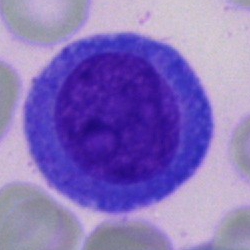 Q: Identify the cell.
A: A blast.